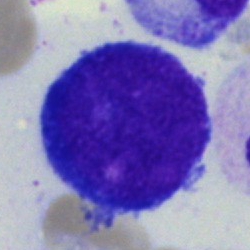
Q: What type of cell is this?
A: This is a pronormoblast.